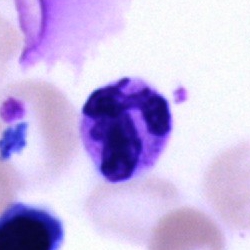
Segmented neutrophil.